Peripheral blood film: 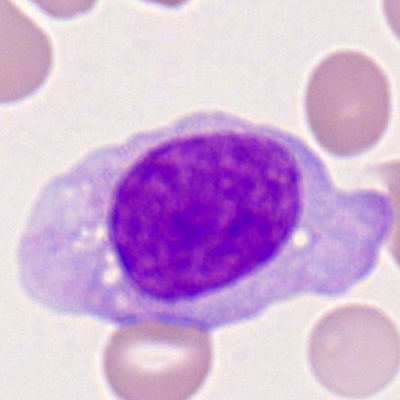

Classification = monoblast.